Bone marrow smear. 250×250 px — 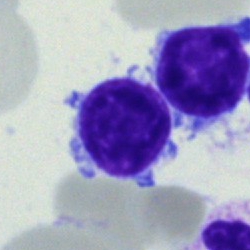 Specimen: bone marrow aspirate smear.
Cell type: lymphocyte.